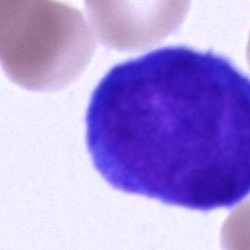
Q: Which cell type is shown here?
A: This is a blast.